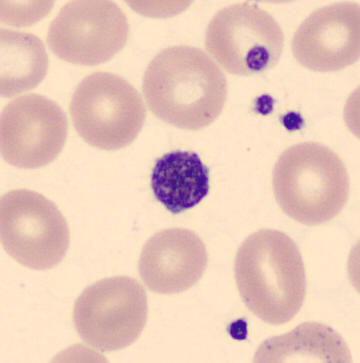
Preparation: Peripheral blood film.

Q: What is shown here?
A: Platelet (thrombocyte).